Bone marrow aspirate smear. Field centered on one cell. 40× objective, oil immersion
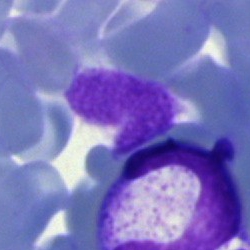
Q: What is shown here?
A: It is an artifact.